Peripheral blood smear; field centered on one cell:
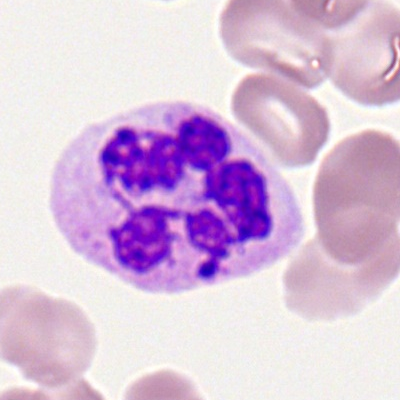

Impression — polymorphonuclear neutrophil.